Bone marrow aspirate smear. 250 by 250 pixels. Brightfield, 40× oil-immersion objective:
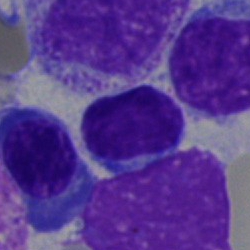

Impression — lymphocyte.